Bone marrow aspirate smear; May-Grünwald-Giemsa/Pappenheim stain.
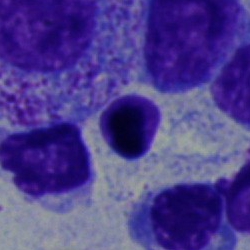Q: What cell is this?
A: An erythroblast.